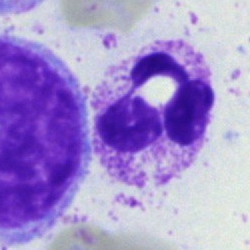Specimen: bone marrow smear.
Classification: polymorphonuclear neutrophil.
Lineage: myeloid.